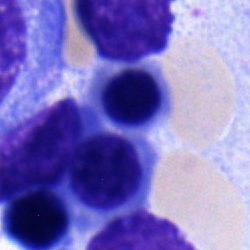

Q: What type of cell is this?
A: A normoblast.